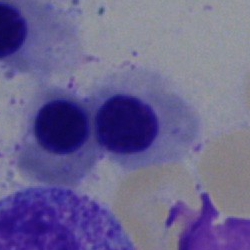Morphology consistent with an erythroblast.